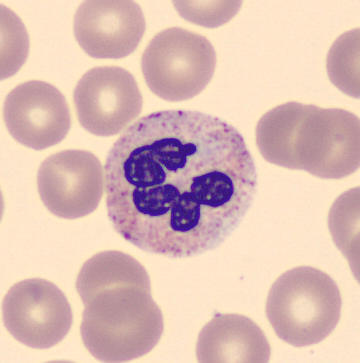Preparation: Peripheral blood smear. Field centered on one cell.

A neutrophil (segmented).